May-Grünwald-Giemsa stain; bone marrow aspirate smear: 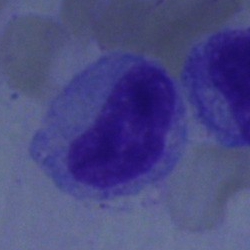
The cell type is metamyelocyte.